Bone marrow aspirate smear — 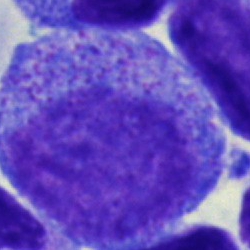
Q: What is the morphological classification of this cell?
A: A promyelocyte.